Bone marrow smear · brightfield, 40× oil-immersion objective
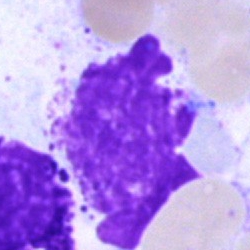

Specimen: bone marrow aspirate smear.
Morphological class: artefact.